Bone marrow smear — 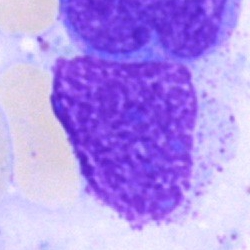Cell = artifact.